Bone marrow smear. Brightfield microscopy, 40× oil immersion:
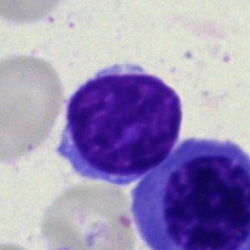 Morphology consistent with a lymphocyte.